Bone marrow aspirate smear: 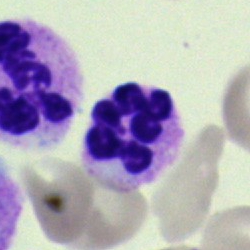The cell is neutrophil (segmented).